Bone marrow smear — 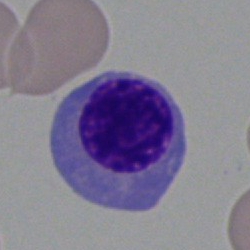Cell = nucleated red blood cell.